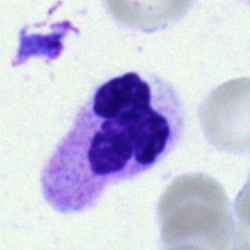Bone marrow smear showing a polymorphonuclear neutrophil.